40× oil immersion; bone marrow smear
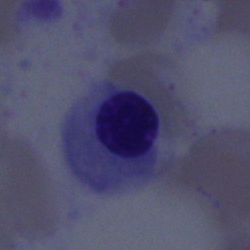This is an erythroblast.